Bone marrow aspirate smear:
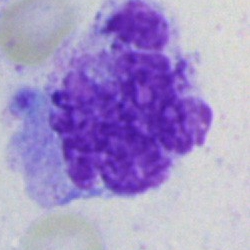

Impression — artifact.